Bone marrow aspirate smear; May-Grünwald-Giemsa stain — 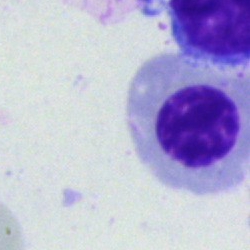

Showing a normoblast.